250×250; bone marrow aspirate smear — 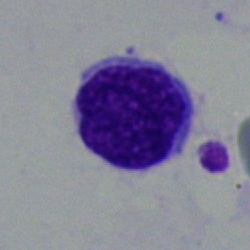 Cell at the center identified as a lymphocyte.